Bone marrow aspirate smear
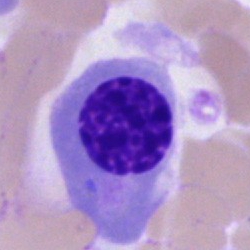
Specimen: bone marrow smear.
Morphological class: nucleated red blood cell.